Cell of interest centered in the field. Bone marrow aspirate smear: 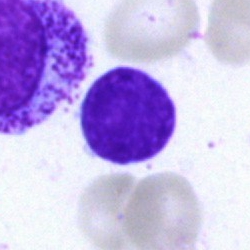

Cell type = lymphocyte.